Bone marrow aspirate smear; 250 by 250 pixels; cropped around one cell.
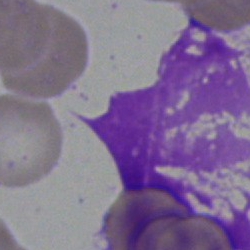An artefact.